Brightfield, 40× oil-immersion objective · bone marrow smear.
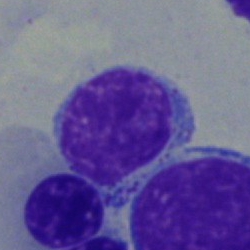The cell is lymphocyte.